Peripheral blood film: 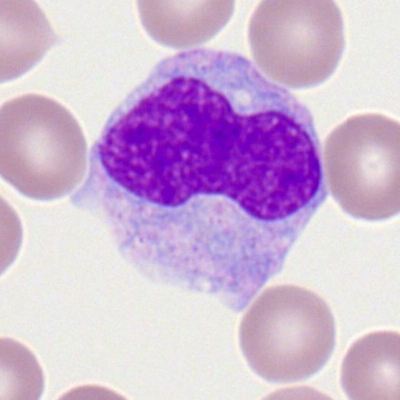Morphology consistent with a monocyte.